MGG-stained · bone marrow smear:
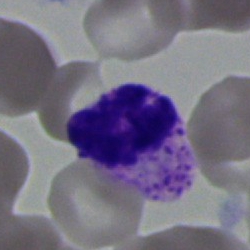 Showing a segmented neutrophil.